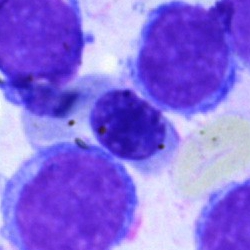

Specimen: bone marrow smear.
Classification: erythroblast.
Lineage: erythroid.